Peripheral blood smear · cell of interest centered in the field.
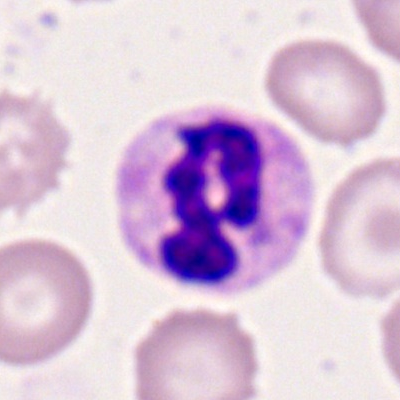Polymorphonuclear neutrophil.